Bone marrow smear.
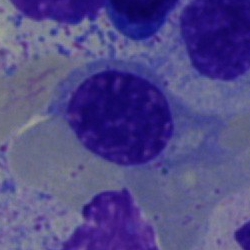A normoblast.